Bone marrow aspirate smear · May-Grünwald-Giemsa stain · 40× oil immersion.
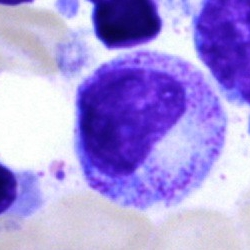
{"cell_type": "myelocyte", "lineage": "myeloid"}